Bone marrow aspirate smear — 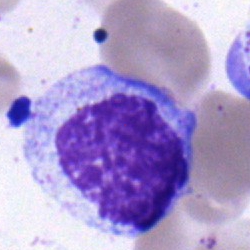
Cell — segmented neutrophil.